250×250 px; 40× oil immersion; bone marrow aspirate smear: 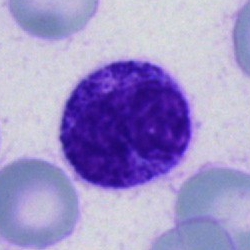 This is a basophilic granulocyte.